Brightfield microscopy, 40× oil immersion; bone marrow aspirate smear; image size 250×250: 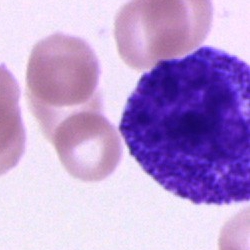
Promyelocyte.